Bone marrow aspirate smear:
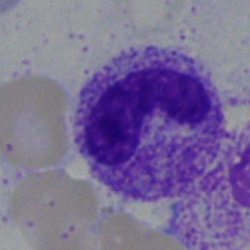
This is a neutrophil (segmented).